400×400; M8 digital microscope (Precipoint), 100× oil immersion; peripheral blood film: 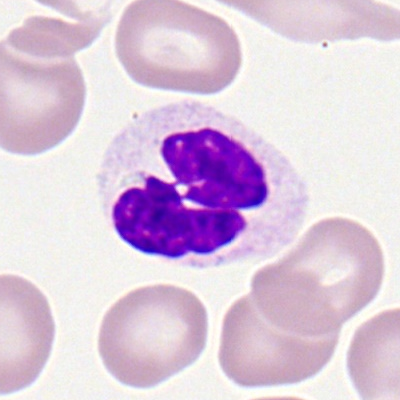

Showing a segmented neutrophil.